Bone marrow smear; cropped around one cell; image size 250×250
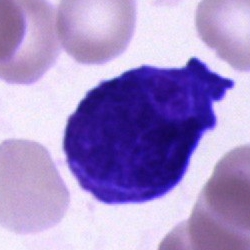 Q: What is shown here?
A: It is an unidentifiable cell.